Bone marrow aspirate smear: 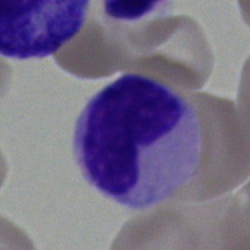

Cell type: stab cell.